Bone marrow smear — 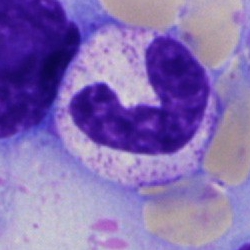
Specimen: bone marrow aspirate smear.
Cell: band neutrophil.
Lineage: myeloid.